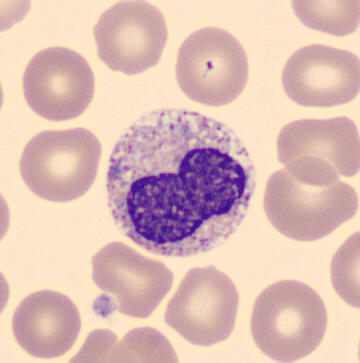
Preparation: Peripheral blood smear.

The cell shown is a metamyelocyte.